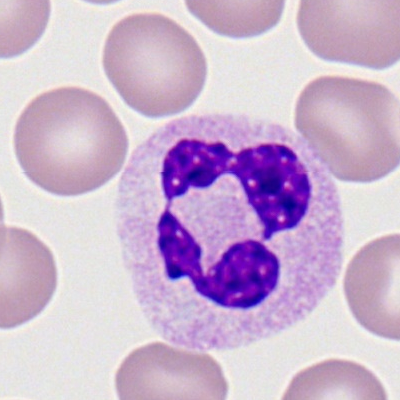Specimen: peripheral blood film.
Cell type: segmented neutrophil.